Peripheral blood film — 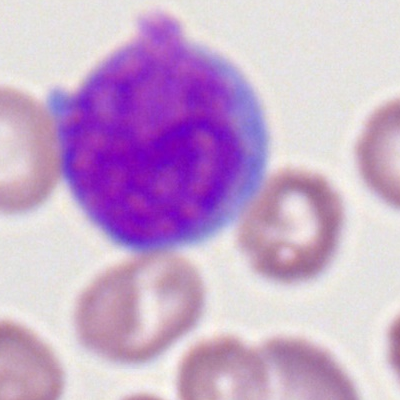
Morphology consistent with a monocyte.